Bone marrow smear: 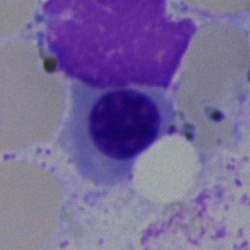
The cell shown is a normoblast.